Bone marrow aspirate smear · May-Grünwald-Giemsa stain: 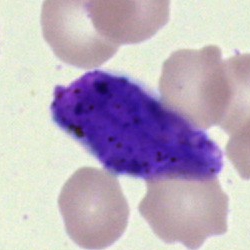

Q: What is shown here?
A: An artefact.